Bone marrow smear: 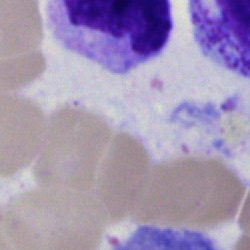

Specimen: bone marrow smear.
Morphological class: artifact.